Bone marrow smear. Cropped around one cell.
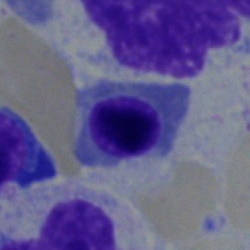

Specimen: bone marrow smear.
Classification: nucleated red blood cell.
Lineage: erythroid.